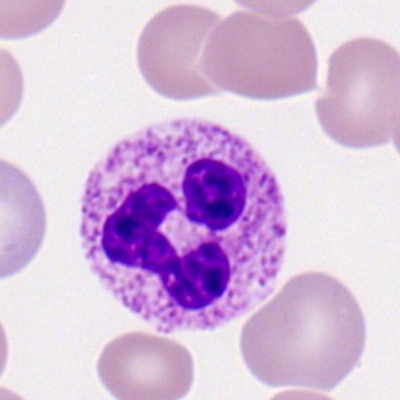
A polymorphonuclear neutrophil on a peripheral blood smear.